Peripheral blood film; single-cell crop — 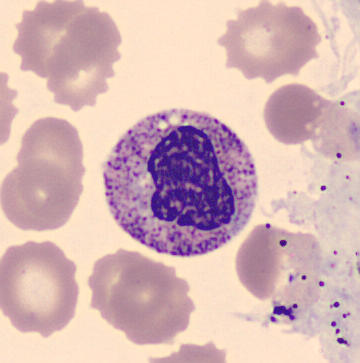 Metamyelocyte.